Bone marrow aspirate smear; brightfield, 40× oil-immersion objective — 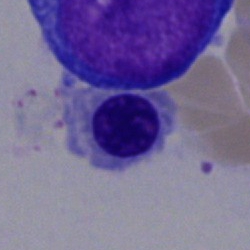

{"cell_type": "nucleated red cell"}